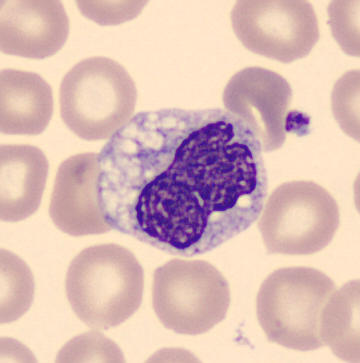
Specimen: peripheral blood smear.
Cell: monocyte.